Bone marrow aspirate smear — 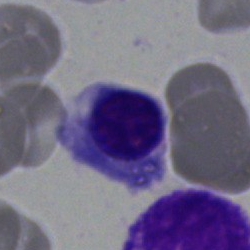
Morphology → normoblast.